Bone marrow aspirate smear · 40× oil immersion — 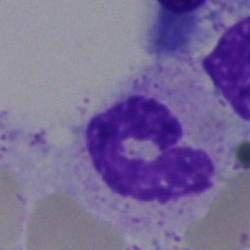A polymorphonuclear neutrophil.